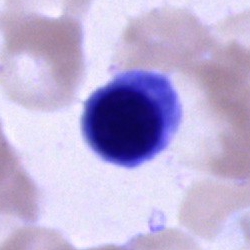 An unidentifiable cell.